250×250 px. Bone marrow aspirate smear. Single-cell crop.
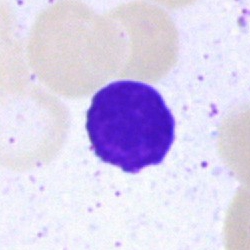 Cell type — artifact.